Bone marrow aspirate smear · image size 250×250 · 40× oil immersion — 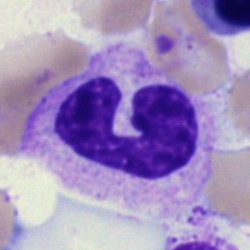 Classification: neutrophil (band).